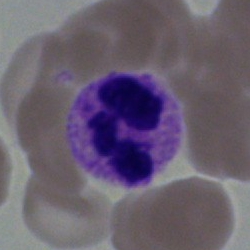 {"cell_type": "segmented neutrophil"}